250×250 px. Bone marrow smear: 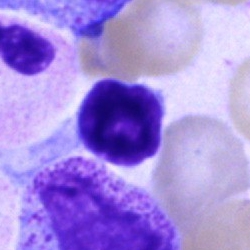 Cell type = lymphocyte.